Single-cell crop. Bone marrow aspirate smear. Image size 250×250: 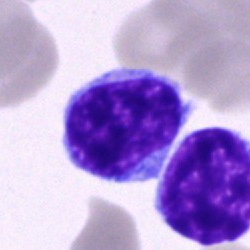

Specimen: bone marrow aspirate smear.
Morphological class: lymphocyte.
Lineage: lymphoid.